Bone marrow smear: 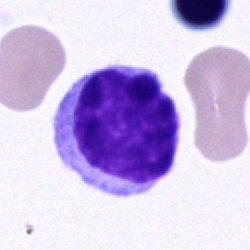 Specimen: bone marrow aspirate smear.
Cell: lymphocyte.
Lineage: lymphoid.